Bone marrow smear — 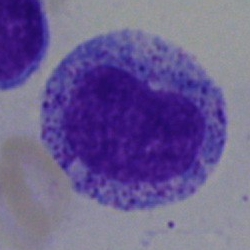The morphological class is progranulocyte.